Bone marrow aspirate smear — 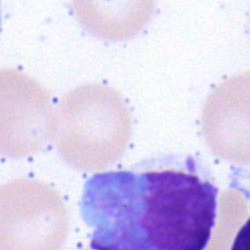Morphology consistent with a lymphocyte.